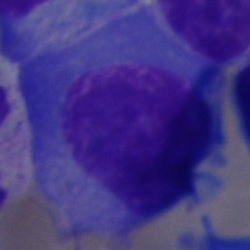Bone marrow aspirate smear, cell at the center — plasma cell.